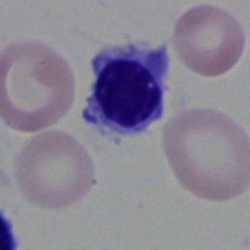 Cell: nucleated red cell.